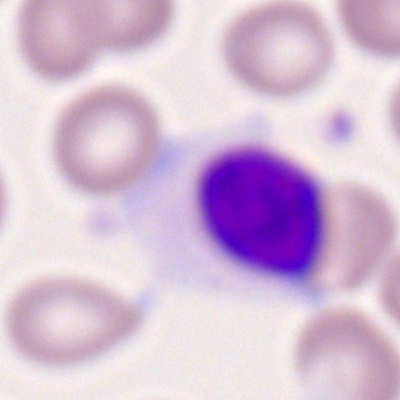

Classification — lymphocyte.